Single-cell crop; bone marrow aspirate smear; brightfield microscopy, 40× oil immersion: 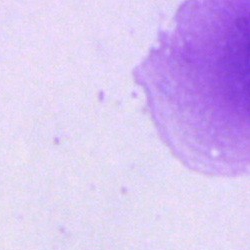Classification = artefact.